Bone marrow smear:
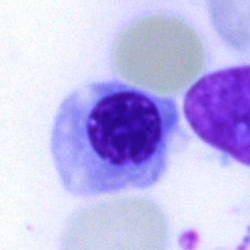

Q: What type of cell is this?
A: This is a nucleated red blood cell.